Bone marrow aspirate smear
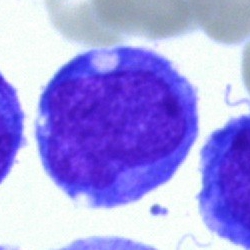
Classification: blast.